Bone marrow smear.
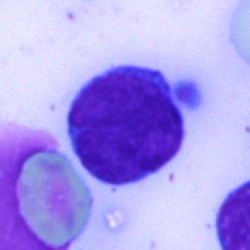

Morphological class: lymphocyte.